Bone marrow aspirate smear.
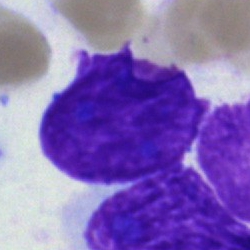
{"cell_type": "artefact"}